Peripheral blood smear.
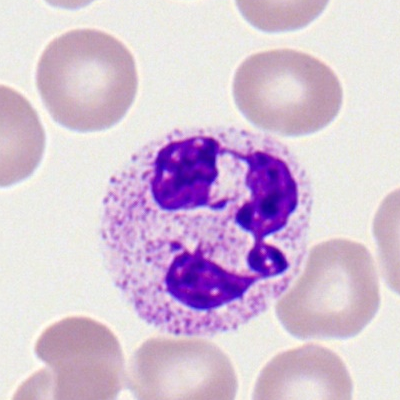
Q: What type of cell is this?
A: Segmented neutrophil.